Bone marrow aspirate smear; 40× oil immersion; 250 by 250 pixels
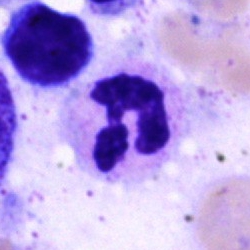

The cell type is segmented neutrophil.